Bone marrow smear
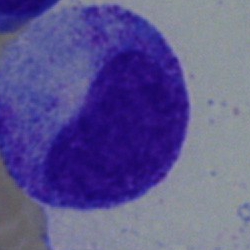
Q: What is shown here?
A: A promyelocyte.